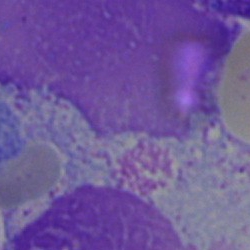

Cell type: artifact.